Bone marrow aspirate smear.
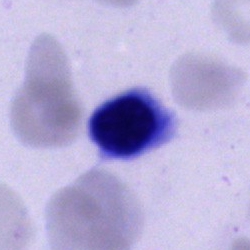

Cell: unidentifiable cell.